Bone marrow smear: 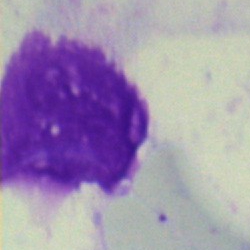
Cell at the center identified as an artifact.